Peripheral blood smear; field centered on one cell — 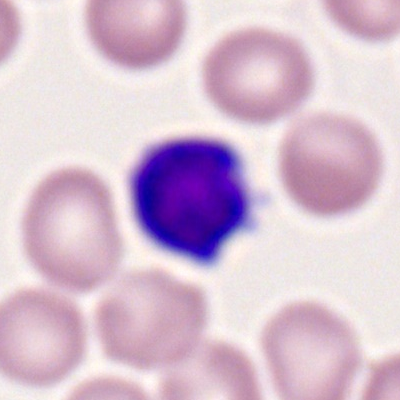
Typical lymphocyte.